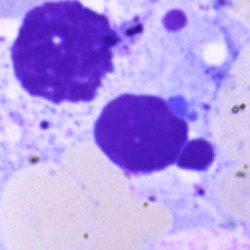
Specimen: bone marrow smear.
Cell type: artefact.